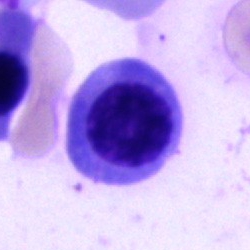

Q: What type of cell is this?
A: An erythroblast.